Peripheral blood film:
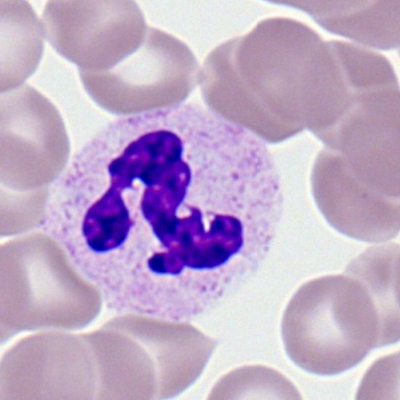

A neutrophil (segmented).